Bone marrow aspirate smear
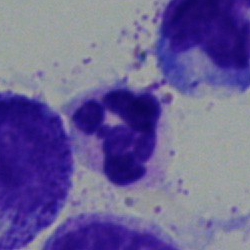

Cell: segmented neutrophil.